May-Grünwald-Giemsa/Pappenheim stain. Bone marrow smear. Brightfield microscopy, 40× oil immersion — 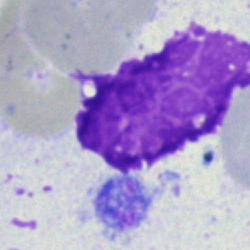

Specimen: bone marrow smear.
Cell type: artifact.